Bone marrow aspirate smear: 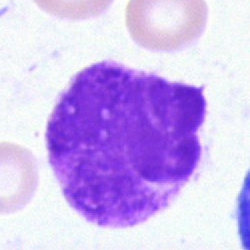 Morphology — artefact.